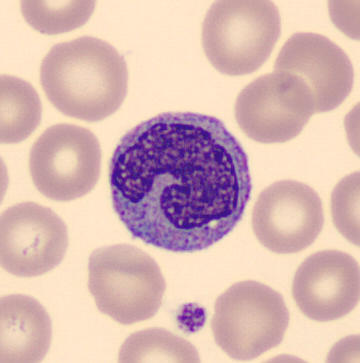 Q: Which cell type is shown here?
A: A monocyte.